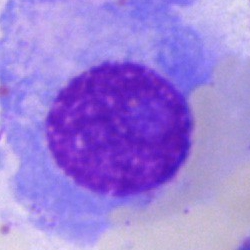
Specimen: bone marrow aspirate smear.
Morphological class: plasmacyte.
Lineage: lymphoid.